Bone marrow smear:
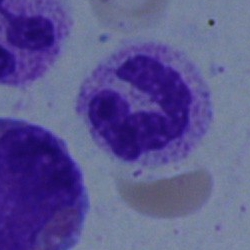

Cell type: band neutrophil.